Bone marrow aspirate smear: 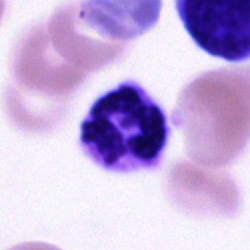 A segmented neutrophil.